May-Grünwald-Giemsa/Pappenheim stain; single-cell crop; bone marrow smear.
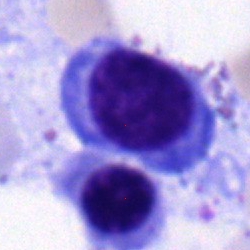

Specimen: bone marrow smear.
Classification: normoblast.